100× objective, oil immersion; peripheral blood smear:
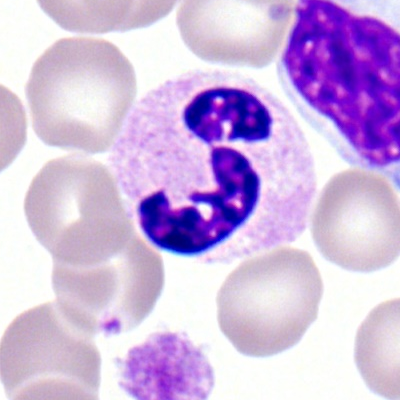
The cell is polymorphonuclear neutrophil.